Bone marrow aspirate smear
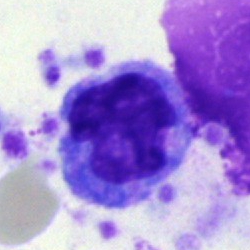A monocyte.